Bone marrow smear. Brightfield microscopy, 40× oil immersion: 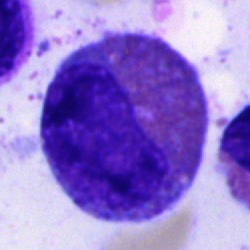 Morphological class = eosinophil.